100× oil immersion, 14.14 px/µm · peripheral blood smear.
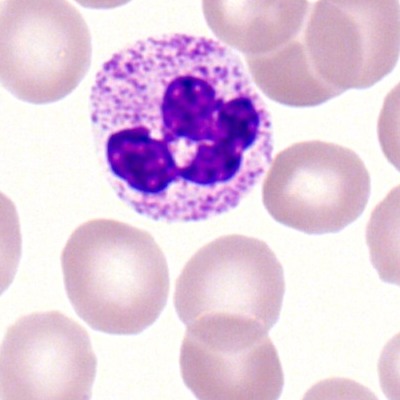The cell shown is a polymorphonuclear neutrophil.